Bone marrow aspirate smear
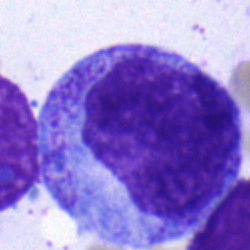

Cell: progranulocyte.